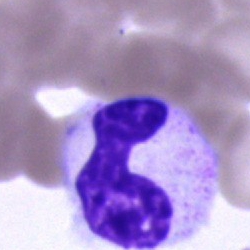 Cell type = neutrophil (band).